Bone marrow aspirate smear: 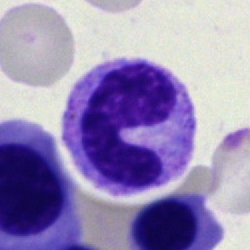

Band neutrophil.